Pappenheim-stained · 250×250 · bone marrow aspirate smear
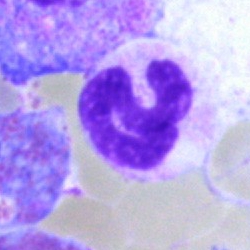

Q: What cell is this?
A: Segmented neutrophil.